Bone marrow aspirate smear.
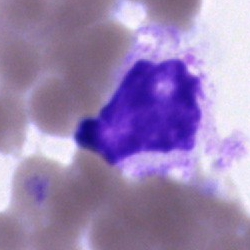 Impression → artefact.